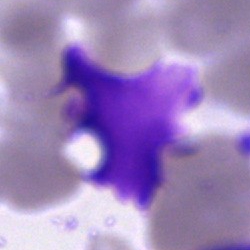
The cell is artifact.